Cell of interest centered in the field · 250 by 250 pixels · bone marrow aspirate smear:
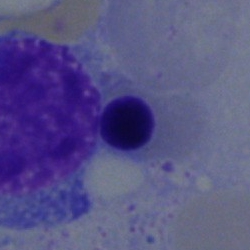{"cell_type": "erythroblast", "lineage": "erythroid"}